Bone marrow smear
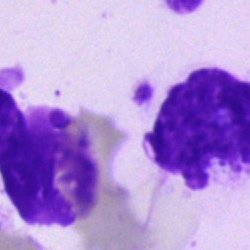Q: What is shown here?
A: An artifact.